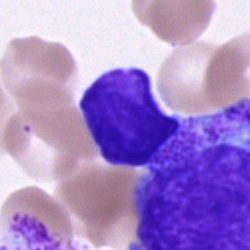
Q: What cell is this?
A: It is an unidentifiable cell.